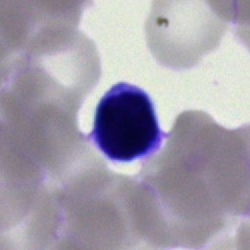
The cell shown is a lymphocyte.